Bone marrow smear.
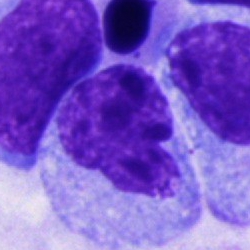Showing an unidentifiable cell.